Bone marrow smear
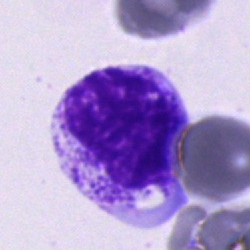
Specimen: bone marrow aspirate smear.
Classification: myelocyte.
Lineage: myeloid.